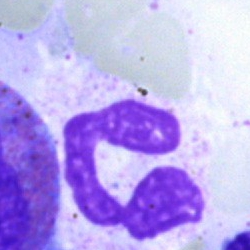
Cell = polymorphonuclear neutrophil.